Bone marrow smear; MGG-stained; 250×250:
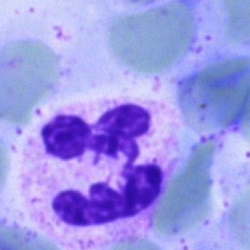A neutrophil (segmented).